Bone marrow aspirate smear:
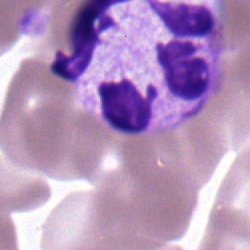

Neutrophil (segmented).